Bone marrow aspirate smear — 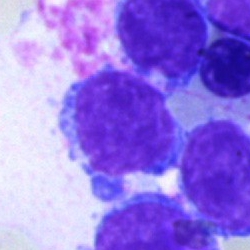

The cell shown is a lymphocyte.